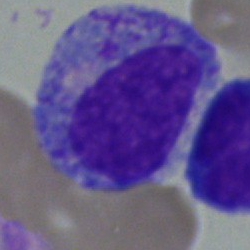A progranulocyte.